Bone marrow aspirate smear:
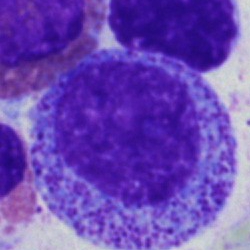Progranulocyte.